Bone marrow aspirate smear:
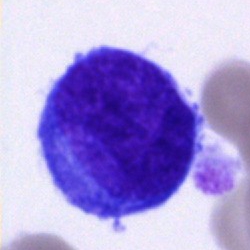 Showing a blast cell.